Bone marrow smear
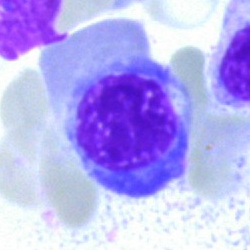
Impression → normoblast.